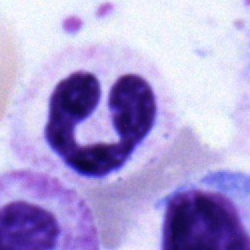

Specimen: bone marrow aspirate smear.
Cell type: segmented neutrophil.